Bone marrow aspirate smear: 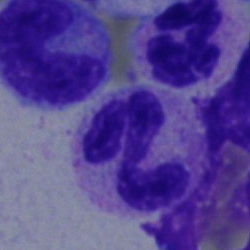 Q: What is the morphological classification of this cell?
A: It is a neutrophil (segmented).